Bone marrow smear.
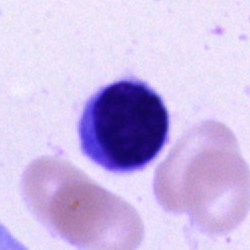

Showing a lymphocyte.